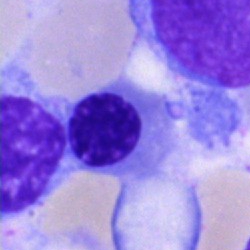Specimen: bone marrow aspirate smear.
Cell: erythroblast.